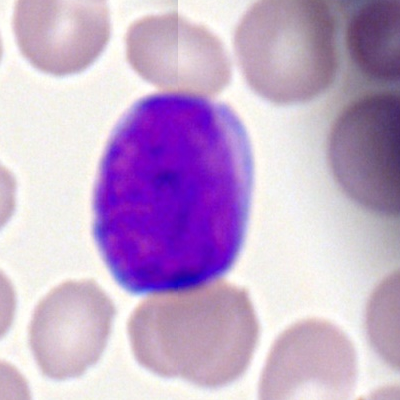

Single-cell crop from a peripheral blood smear: myeloblast.